Bone marrow aspirate smear — 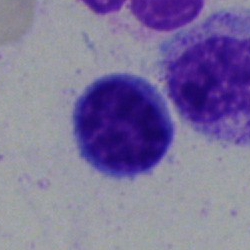

Specimen: bone marrow smear.
Cell type: lymphocyte.
Lineage: lymphoid.